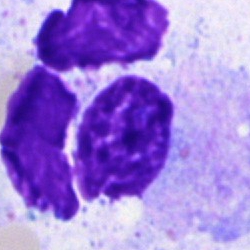

This is an artifact.